Cell of interest centered in the field. 40× oil immersion. Bone marrow smear:
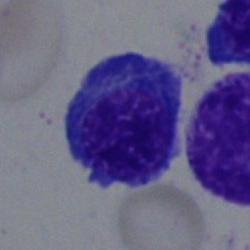Cell at the center identified as an erythroblast.